Field centered on one cell; peripheral blood smear — 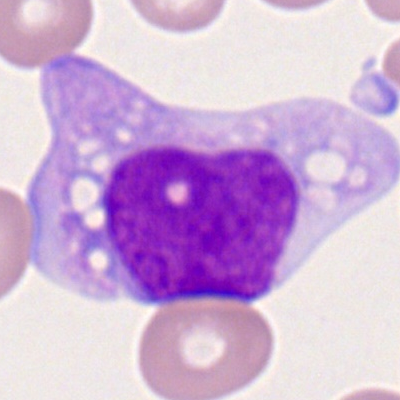

Q: What type of cell is this?
A: This is a monocyte.